Bone marrow smear. May-Grünwald-Giemsa stain
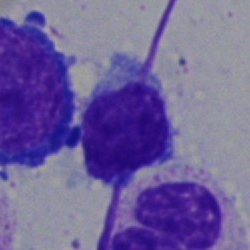

Cell: lymphocyte.